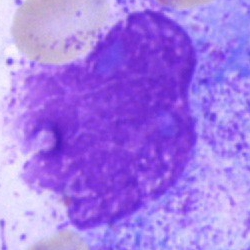

Artifact.